Bone marrow smear.
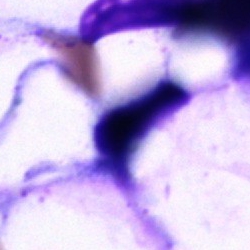 An artefact.